Field centered on one cell. Bone marrow smear:
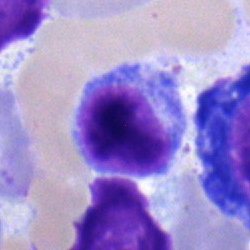

Morphological class = lymphocyte.